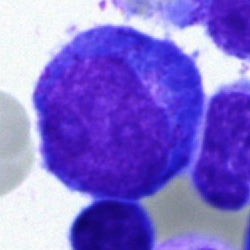
Q: What type of cell is this?
A: A pronormoblast.